Bone marrow smear
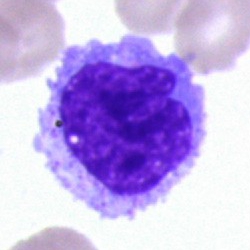

Morphology consistent with a monocyte.